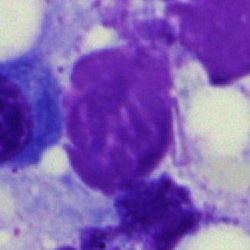

{"cell_type": "artifact"}